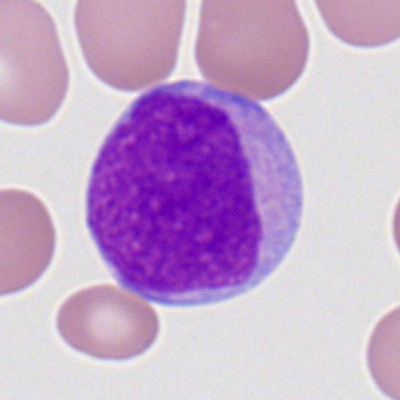 A myeloblast.